Field centered on one cell · CellaVision DM96 · peripheral blood smear
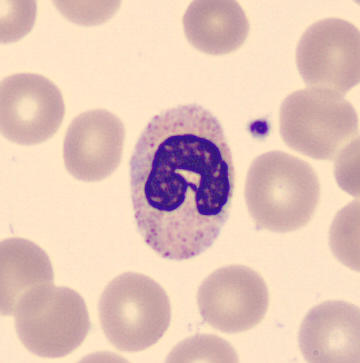

Classification: band neutrophil.